Bone marrow smear.
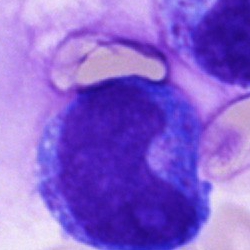 Cell type: progranulocyte.